Bone marrow smear. 40× objective, oil immersion. Single-cell crop — 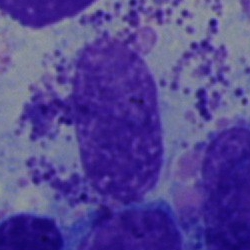 This is a cell not matching the other categories.